Bone marrow aspirate smear
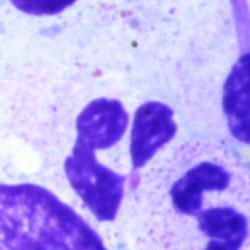
Showing a neutrophil (segmented).